Bone marrow aspirate smear · 250×250 · 40× objective, oil immersion: 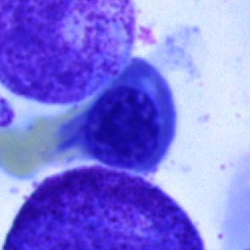{"cell_type": "normoblast"}